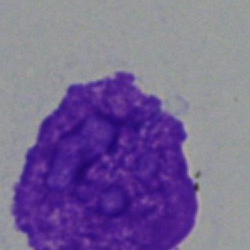 An artifact.